Bone marrow aspirate smear: 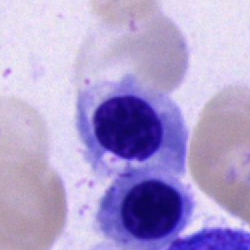 Morphological class = nucleated red cell.